Brightfield, 40× oil-immersion objective · bone marrow aspirate smear — 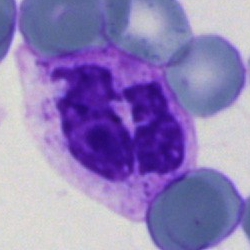
The cell shown is a polymorphonuclear neutrophil.